Bone marrow aspirate smear.
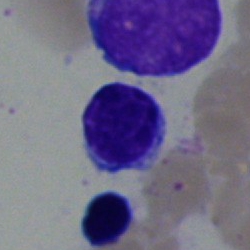Morphology → lymphocyte.